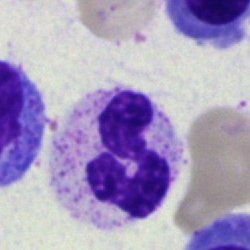
Morphology — segmented neutrophil.